Peripheral blood film
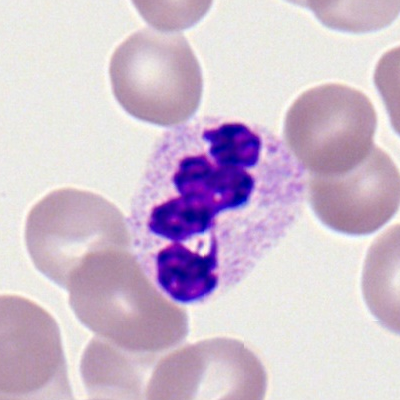Morphology → polymorphonuclear neutrophil.